Bone marrow aspirate smear:
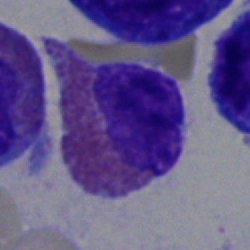
Specimen: bone marrow aspirate smear.
Classification: eosinophilic granulocyte.